Peripheral blood smear; field centered on one cell; 400×400
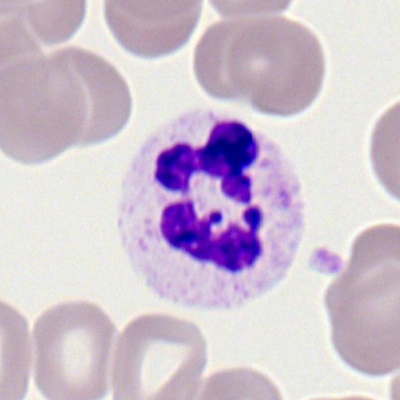

Impression → segmented neutrophil.